Bone marrow aspirate smear.
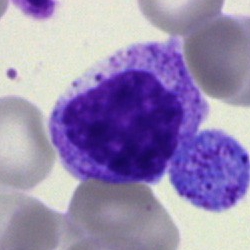 Morphology → myelocyte.